Bone marrow smear:
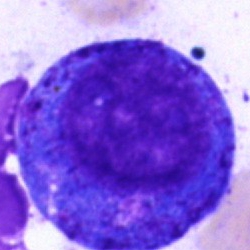Q: What is the morphological classification of this cell?
A: A promyelocyte.